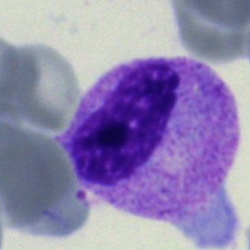

{"cell_type": "metamyelocyte", "lineage": "myeloid"}